250 by 250 pixels; cell of interest centered in the field; bone marrow smear — 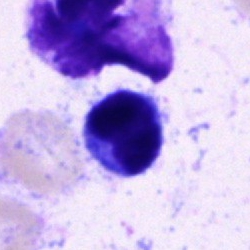Cell at the center identified as a lymphocyte.